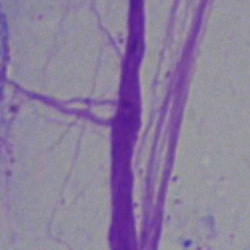

Q: What is shown here?
A: This is an artifact.